Cropped around one cell; bone marrow aspirate smear; May-Grünwald-Giemsa/Pappenheim stain.
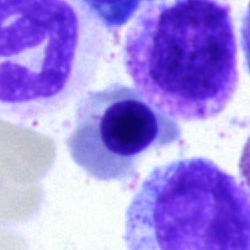

Nucleated red cell.